Bone marrow smear — 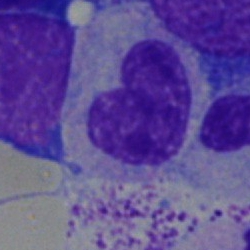A stab cell.